Bone marrow smear. 40× objective, oil immersion: 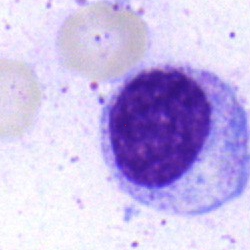Cell — myelocyte.